Single-cell crop. 360×363. Peripheral blood smear — 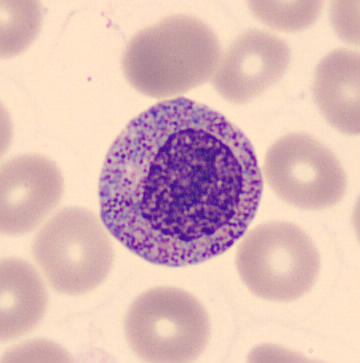

Morphology consistent with a myelocyte.